Bone marrow smear: 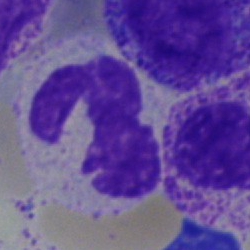The classification is stab cell.